Single-cell crop; bone marrow aspirate smear; brightfield, 40× oil-immersion objective.
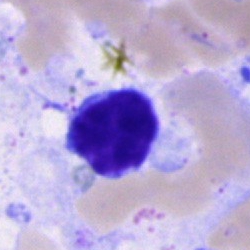{"cell_type": "lymphocyte"}